MGG-stained. 250 by 250 pixels. Bone marrow smear — 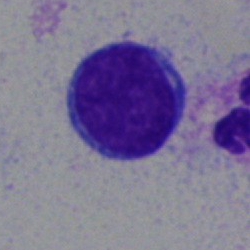

Showing a lymphocyte.